250 by 250 pixels · bone marrow smear.
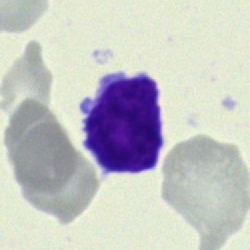
Cell at the center identified as a lymphocyte.